Peripheral blood smear; Romanowsky-type stain.
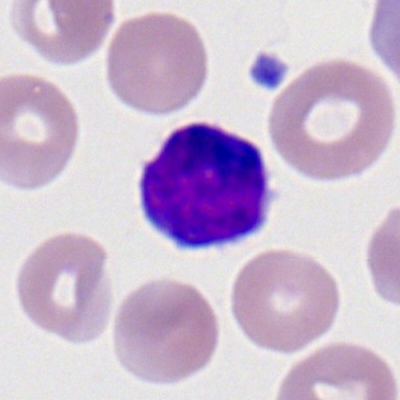

Impression → typical lymphocyte.